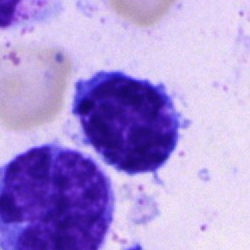Morphological class: lymphocyte.